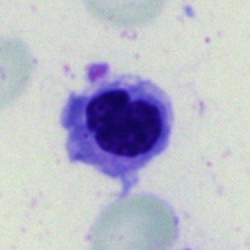
Erythroblast.